Bone marrow smear.
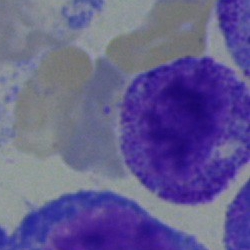A myelocyte.